250×250 px. Bone marrow aspirate smear: 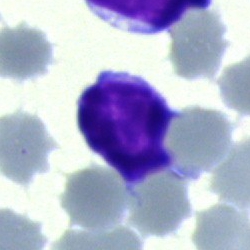Lymphocyte.